Bone marrow aspirate smear: 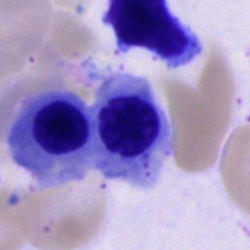Showing a nucleated red blood cell.